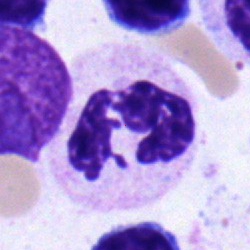 This is a polymorphonuclear neutrophil.